Bone marrow aspirate smear: 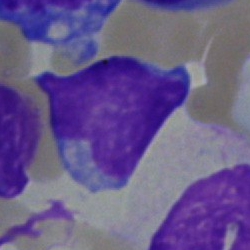Morphological class: blast cell.